Bone marrow aspirate smear. Field centered on one cell — 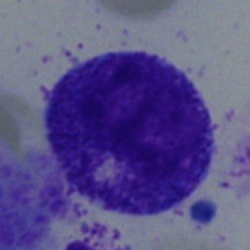 Q: Which cell type is shown here?
A: Promyelocyte.